Bone marrow aspirate smear
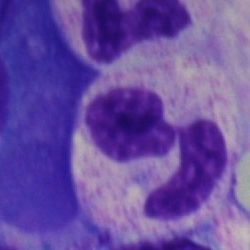

Q: What is the morphological classification of this cell?
A: It is a segmented neutrophil.